Cropped around one cell · 400×400 · peripheral blood smear:
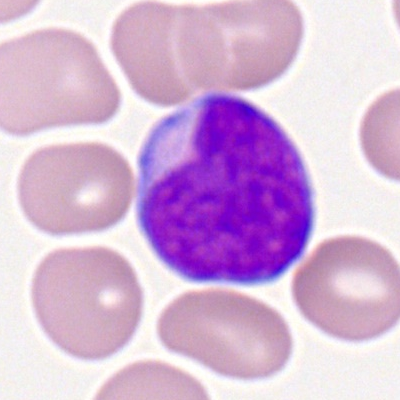
Q: Which cell type is shown here?
A: This is a myeloid blast.